Bone marrow aspirate smear.
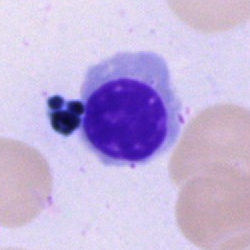
A normoblast.